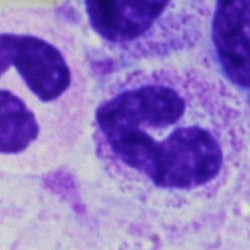 Classification = segmented neutrophil.